Bone marrow smear
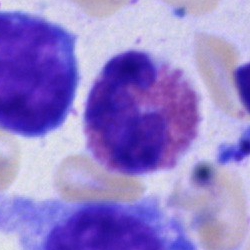
This is an eosinophilic granulocyte.